Bone marrow smear
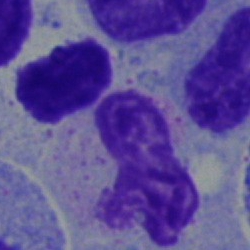 Q: What is shown here?
A: This is a polymorphonuclear neutrophil.